Peripheral blood film.
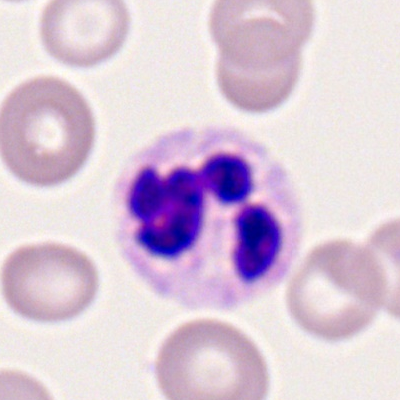The cell is polymorphonuclear neutrophil.